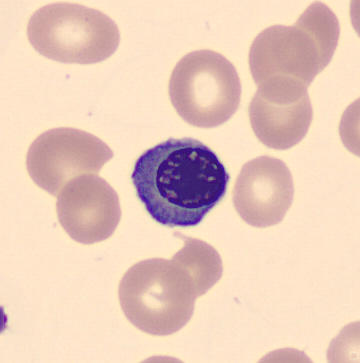

Morphology → nucleated red blood cell.
Acquisition: Peripheral blood smear.